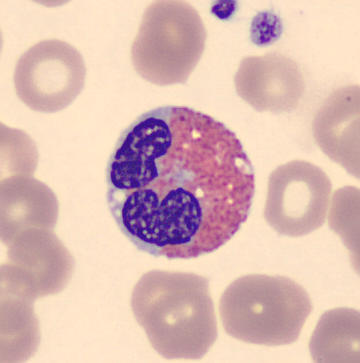
Image: May Grünwald-Giemsa stain. 360×363 px. Peripheral blood smear.

Identified as an eosinophilic granulocyte.